Bone marrow aspirate smear. Field centered on one cell. Image size 250×250 — 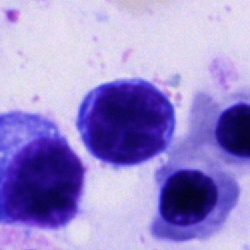
Cell type — lymphocyte.